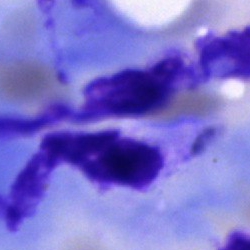

Cell at the center identified as an artifact.